Cropped around one cell; bone marrow aspirate smear; brightfield microscopy, 40× oil immersion
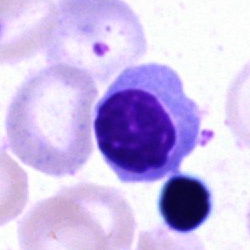A normoblast.